Bone marrow smear
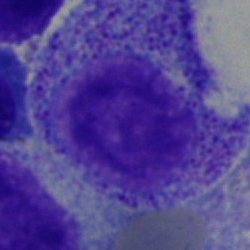 Classification — myelocyte.